Bone marrow aspirate smear: 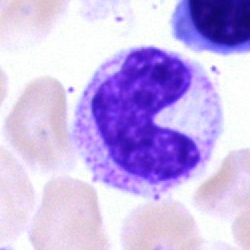 Cell — stab cell.